Pappenheim-stained; brightfield, 40× oil-immersion objective; bone marrow smear: 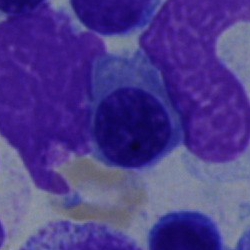
Erythroblast.